Peripheral blood smear
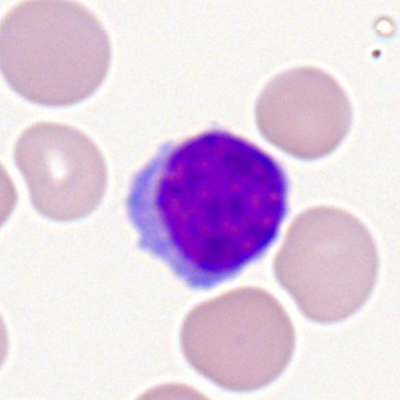Q: What type of cell is this?
A: Typical lymphocyte.